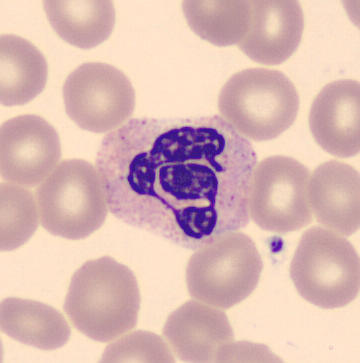
Cell = neutrophil (segmented).